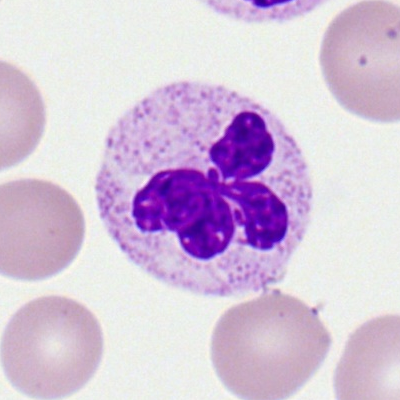

Neutrophil (segmented).